Bone marrow smear; 40× oil immersion; 250×250:
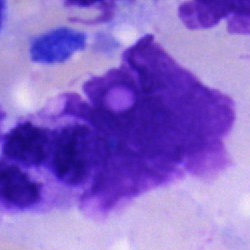

Cell type = artifact.